Bone marrow aspirate smear:
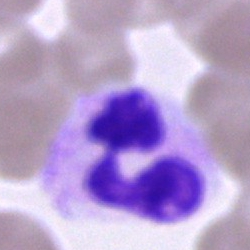 {"cell_type": "polymorphonuclear neutrophil", "lineage": "myeloid"}